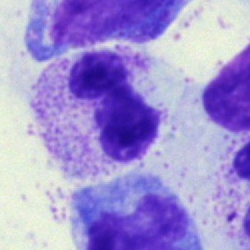
Q: What cell is this?
A: A segmented neutrophil.